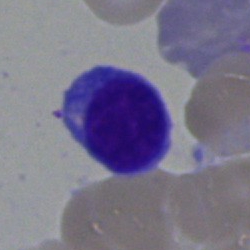 The classification is lymphocyte.